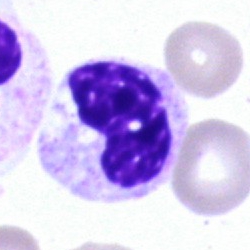
{"cell_type": "neutrophil (band)", "lineage": "myeloid"}